May Grünwald-Giemsa stain. Peripheral blood film: 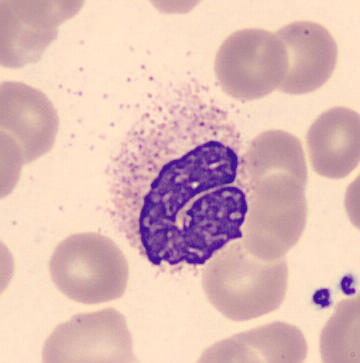Q: What is the morphological classification of this cell?
A: This is a segmented neutrophil.